Bone marrow aspirate smear.
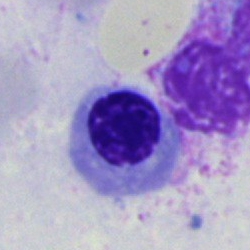 Nucleated red cell.